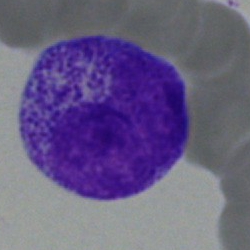
{"cell_type": "promyelocyte"}